CellaVision DM96. MGG stain. Peripheral blood film.
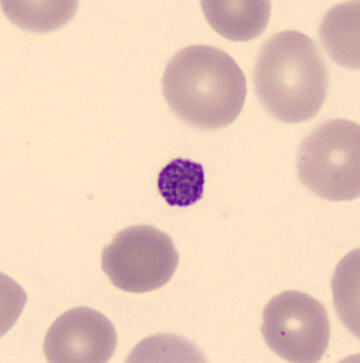

Thrombocyte.